Bone marrow smear. Field centered on one cell — 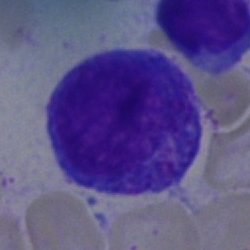
Morphological class — promyelocyte.